Bone marrow aspirate smear — 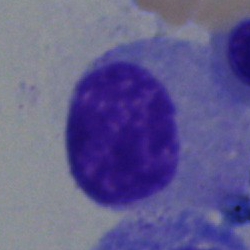 Plasma cell.